Bone marrow aspirate smear: 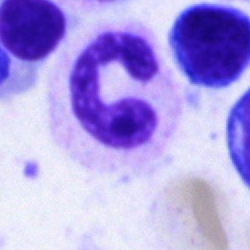 Cell — polymorphonuclear neutrophil.